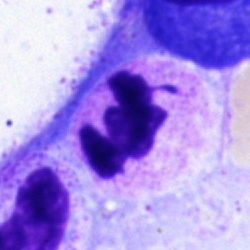 Impression — neutrophil (segmented).